Peripheral blood film · field centered on one cell — 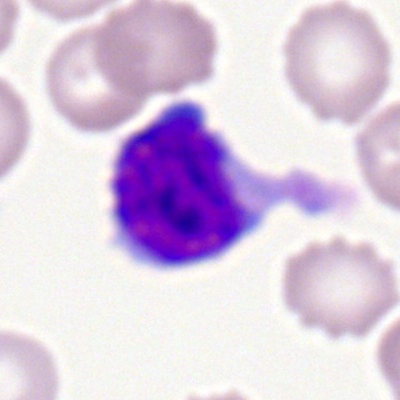

Specimen: peripheral blood film.
Classification: typical lymphocyte.
Lineage: lymphoid.